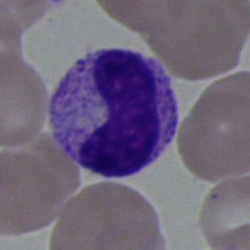
Classification = neutrophil (band).